Peripheral blood smear: 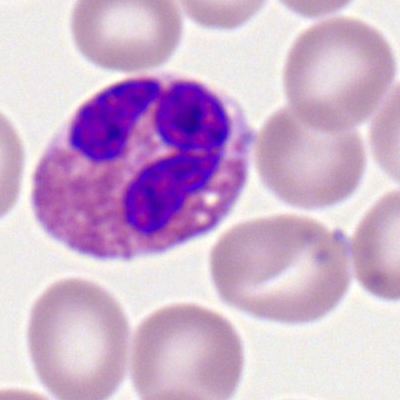

Q: What is shown here?
A: Eosinophil.